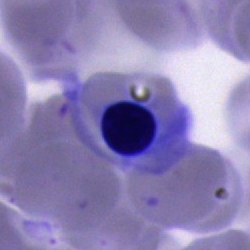
Single-cell crop from a bone marrow smear: normoblast.